Bone marrow aspirate smear
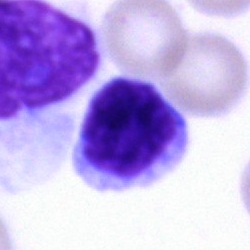Cell: lymphocyte.